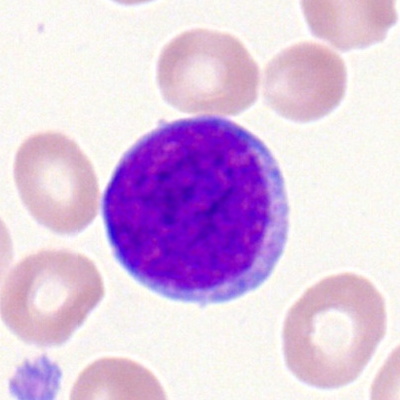

A myeloid blast on a peripheral blood smear.